MGG-stained; bone marrow aspirate smear
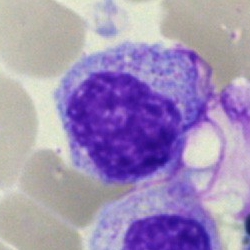

This is a blast cell.